Bone marrow smear. Brightfield, 40× oil-immersion objective:
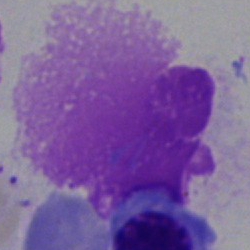
Q: What is shown here?
A: An artefact.